250 by 250 pixels · bone marrow smear · single-cell crop.
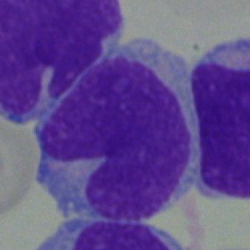
Morphology — blast.